Bone marrow smear — 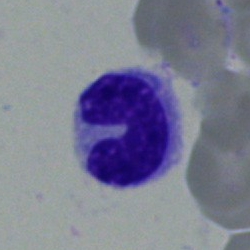

Q: What is shown here?
A: A stab cell.